Single-cell crop; brightfield microscopy, 40× oil immersion; bone marrow smear: 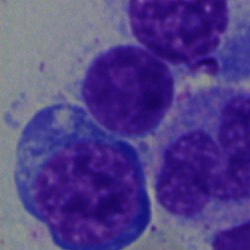Specimen: bone marrow aspirate smear.
Cell: pronormoblast.
Lineage: erythroid.